Image size 250×250 · bone marrow aspirate smear · brightfield microscopy, 40× oil immersion — 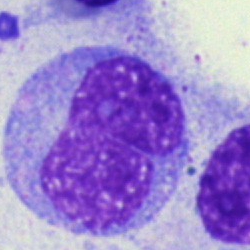

A monocyte.